Bone marrow smear.
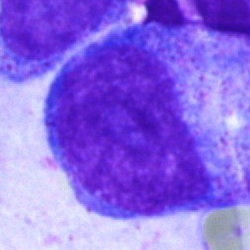Cell: promyelocyte.